250 by 250 pixels. Bone marrow smear. MGG-stained — 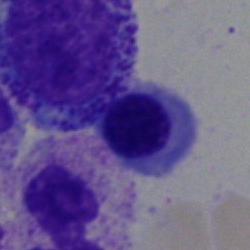Specimen: bone marrow aspirate smear.
Cell type: nucleated red cell.